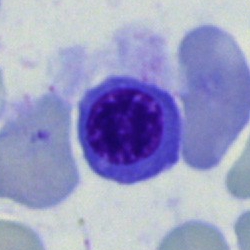
Morphological class — erythroblast.